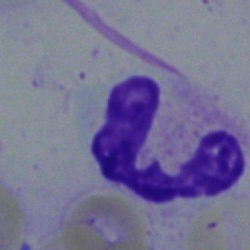
Bone marrow smear showing a segmented neutrophil.